Bone marrow aspirate smear; field centered on one cell — 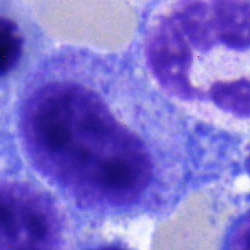

Impression → progranulocyte.